40× oil immersion. Bone marrow smear.
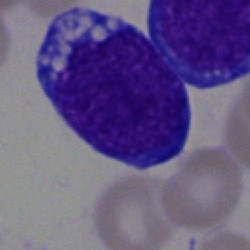

Classification: blast cell.